Bone marrow aspirate smear · single-cell crop:
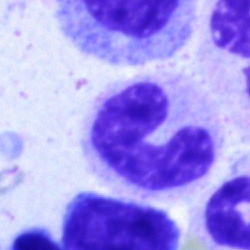

Band-form neutrophil.